Bone marrow aspirate smear:
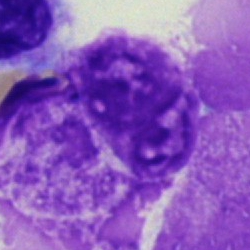An artefact.